Bone marrow aspirate smear:
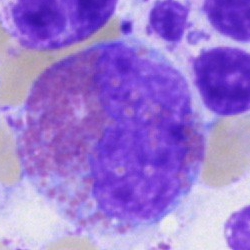
Classification — eosinophil.